Bone marrow aspirate smear.
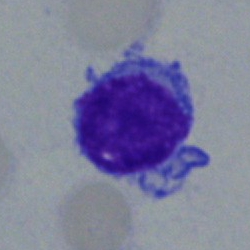The cell shown is a lymphocyte.